Bone marrow smear. 40× objective, oil immersion.
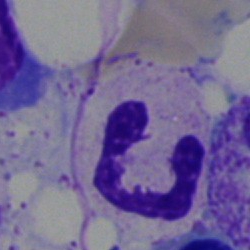 The classification is neutrophil (segmented).